Bone marrow smear — 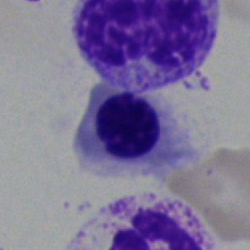
Cell type = nucleated red blood cell.